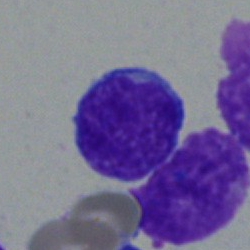 Q: What type of cell is this?
A: Lymphocyte.